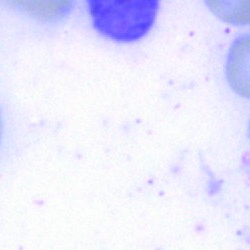Cell type = artefact.